Bone marrow aspirate smear:
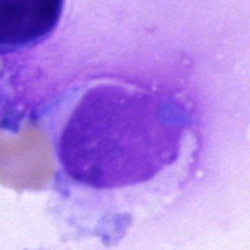An artifact.